Bone marrow aspirate smear. Cell of interest centered in the field. May-Grünwald-Giemsa/Pappenheim stain:
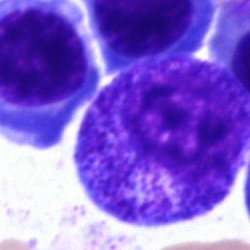The classification is progranulocyte.